Bone marrow aspirate smear:
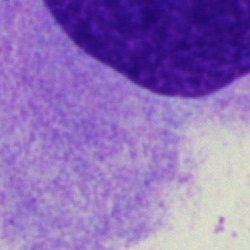Artifact.